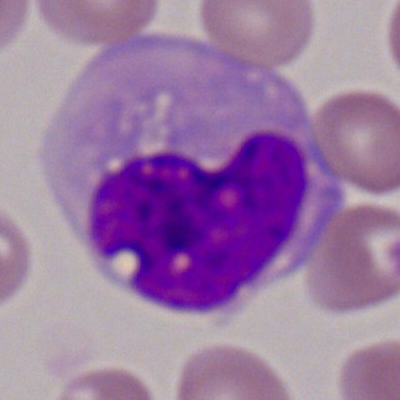 Cell: monocyte.